Brightfield, 40× oil-immersion objective · bone marrow smear.
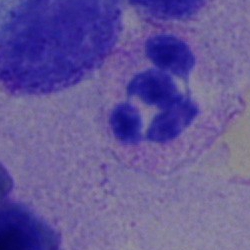
Classification: neutrophil (segmented).